Brightfield, 40× oil-immersion objective. Single-cell crop. Bone marrow smear — 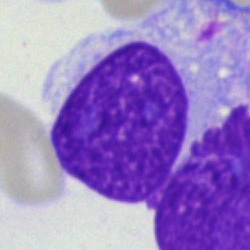A blast.